Bone marrow aspirate smear
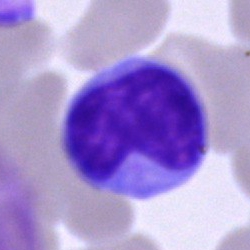
Morphology consistent with a lymphocyte.